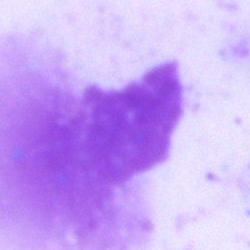 Q: What is shown here?
A: Artefact.